Bone marrow smear:
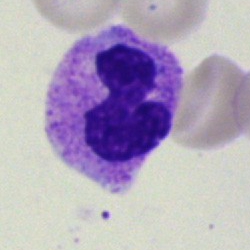 The morphological class is polymorphonuclear neutrophil.